Bone marrow smear: 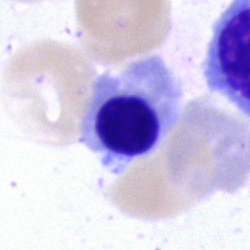
Nucleated red blood cell.